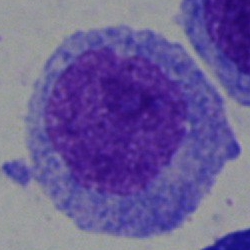Classification = promyelocyte.